Peripheral blood smear: 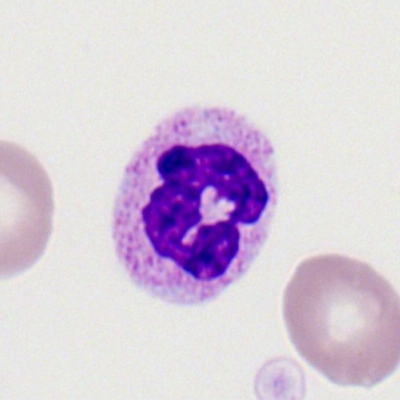Q: What is shown here?
A: A polymorphonuclear neutrophil.